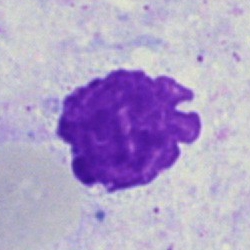
{"cell_type": "artefact"}